Bone marrow smear:
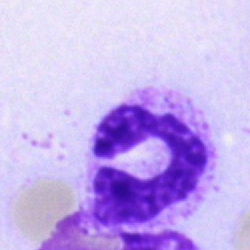
Cell type: neutrophil (segmented).